Brightfield microscopy, 40× oil immersion. Bone marrow smear: 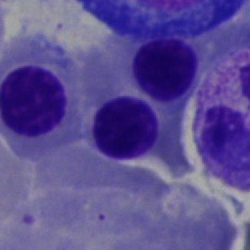
Showing an erythroblast.